Pappenheim-stained; bone marrow smear — 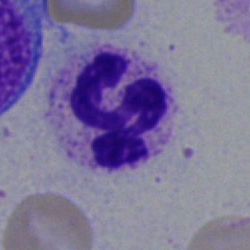
The morphological class is segmented neutrophil.